MGG-stained; bone marrow smear: 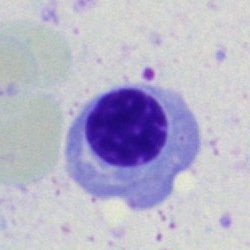

Q: What is shown here?
A: It is a nucleated red blood cell.